400×400 px. Peripheral blood smear:
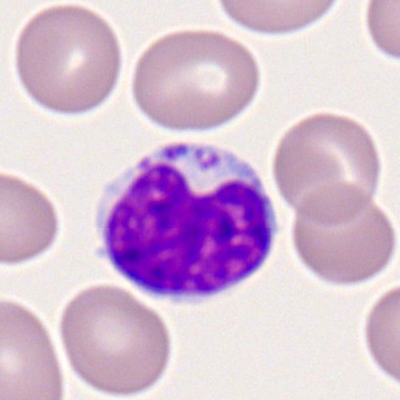

Cell at the center identified as a typical lymphocyte.